Romanowsky stain. Peripheral blood smear. Image size 400×400
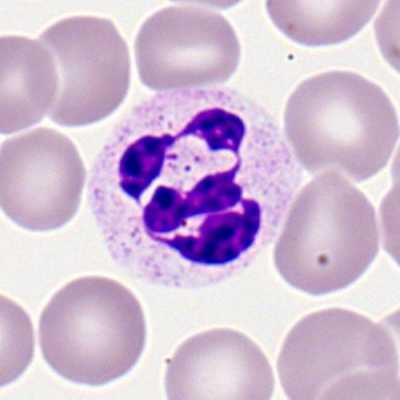
Morphology → polymorphonuclear neutrophil.